Romanowsky-stained; peripheral blood film; 400×400 px.
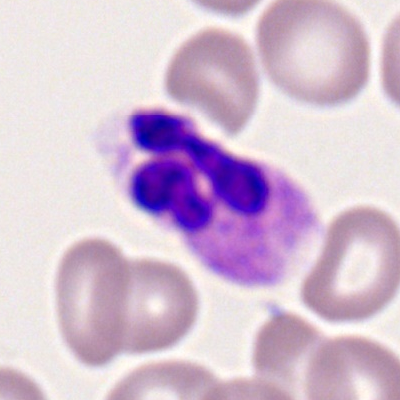
Morphological class: segmented neutrophil.